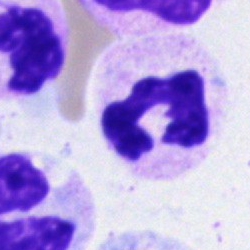
Q: What type of cell is this?
A: It is a neutrophil (segmented).